Bone marrow aspirate smear — 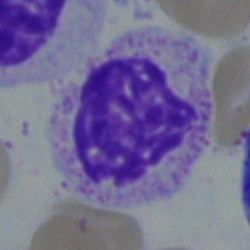

Q: Identify the cell.
A: This is a myelocyte.